Bone marrow aspirate smear · field centered on one cell — 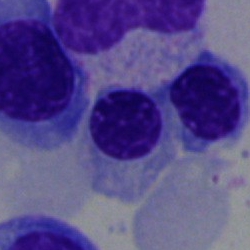
{"cell_type": "normoblast", "lineage": "erythroid"}